May-Grünwald-Giemsa/Pappenheim stain; bone marrow smear:
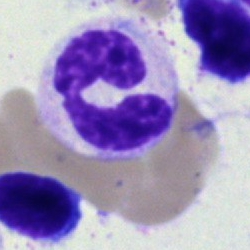

Cell: segmented neutrophil.